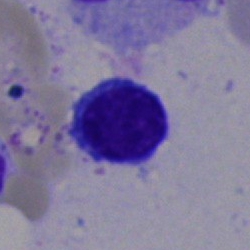Morphology consistent with a lymphocyte.